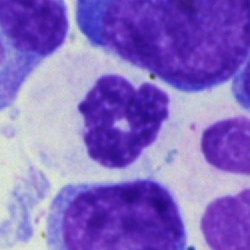Classification = neutrophil (segmented).